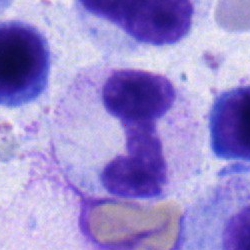 {"cell_type": "segmented neutrophil", "lineage": "myeloid"}